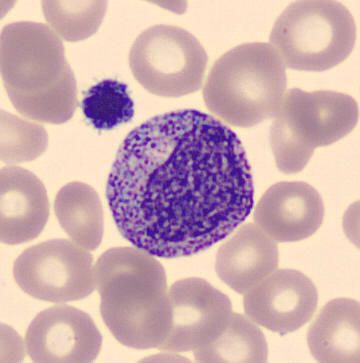 Specimen: peripheral blood smear.
Cell: promyelocyte.
Lineage: myeloid. 360×363 px.